Bone marrow smear; brightfield, 40× oil-immersion objective.
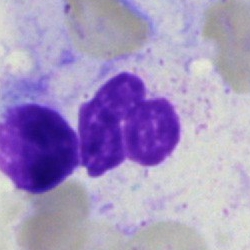
Morphology — band neutrophil.